Bone marrow aspirate smear:
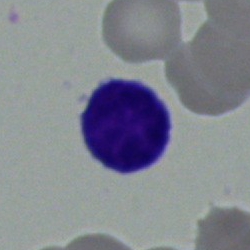 The classification is lymphocyte.